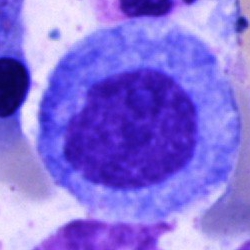
A promyelocyte on a bone marrow smear.